Bone marrow smear; May-Grünwald-Giemsa stain
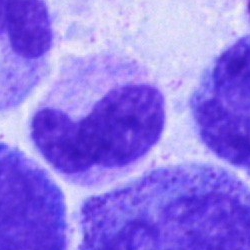 Band neutrophil.